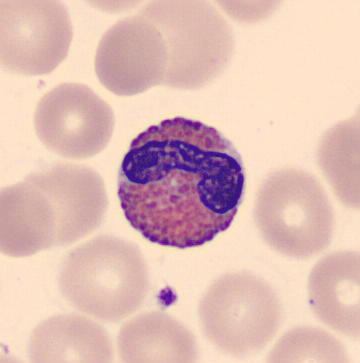
Preparation: Cropped around one cell. 360 by 363 pixels.

Specimen: peripheral blood film.
Cell type: eosinophilic granulocyte.
Lineage: myeloid.